Bone marrow smear
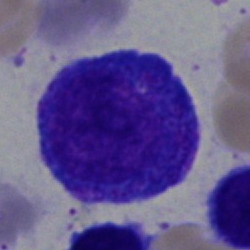

The cell shown is a progranulocyte.